Bone marrow aspirate smear: 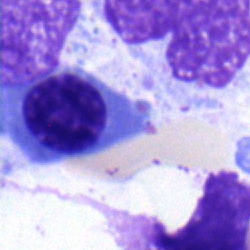
The classification is normoblast.